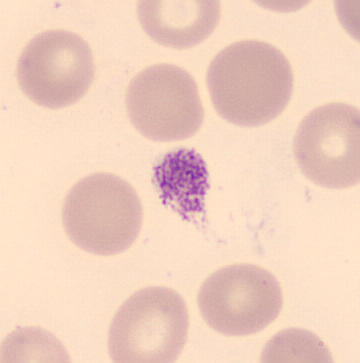Cell type: thrombocyte. Preparation: Peripheral blood film. Image size 360×363. CellaVision DM96.